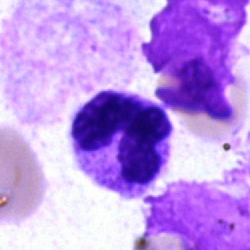 Showing a neutrophil (segmented).